Bone marrow smear:
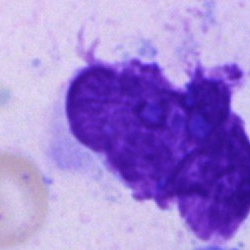 Showing an artefact.